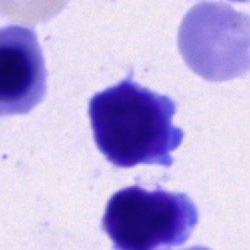
Q: What cell is this?
A: Lymphocyte.